Cropped around one cell. Peripheral blood smear.
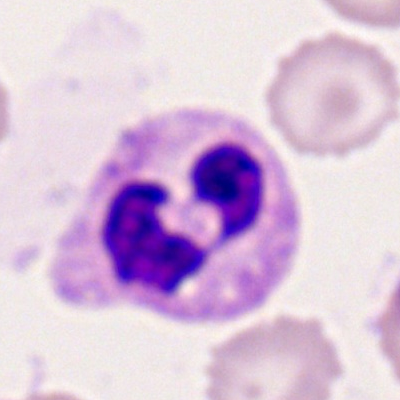

Cell at the center identified as a polymorphonuclear neutrophil.